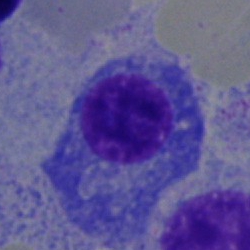

Impression → plasma cell.